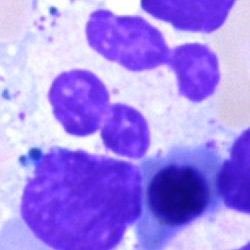Impression — neutrophil (segmented).